M8 digital microscope (Precipoint), 100× oil immersion. Peripheral blood film. 400 by 400 pixels.
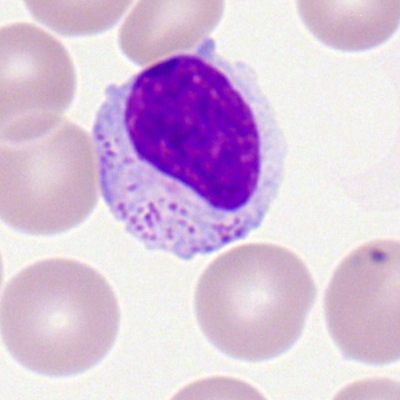 The classification is typical lymphocyte.